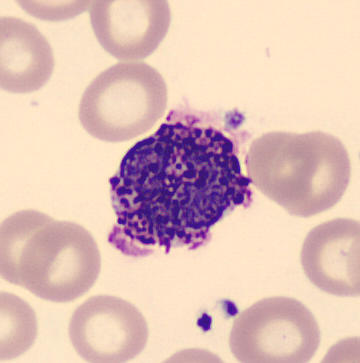 Peripheral blood film; CellaVision DM96 digital cell image.

Showing a basophil.